MGG-stained. Bone marrow smear. Cropped around one cell.
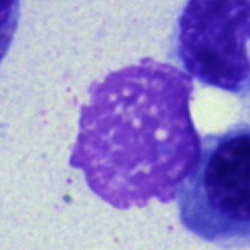

Specimen: bone marrow aspirate smear.
Cell: artifact.